Brightfield, 40× oil-immersion objective. Image size 250×250. Bone marrow smear:
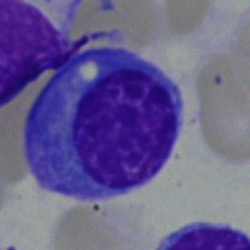 Specimen: bone marrow aspirate smear.
Cell type: plasma cell.